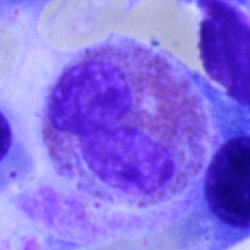 {"cell_type": "eosinophilic granulocyte"}